Field centered on one cell · bone marrow smear:
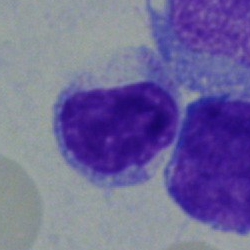 A lymphocyte.